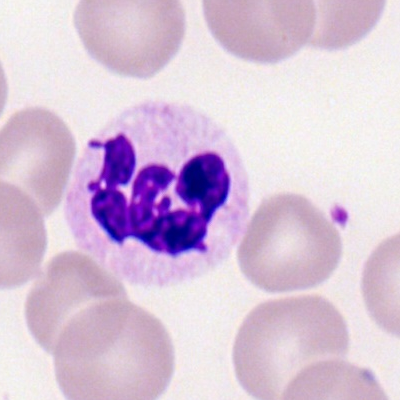 Cell at the center identified as a polymorphonuclear neutrophil.